Bone marrow aspirate smear.
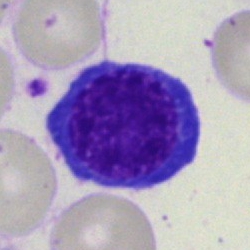Specimen: bone marrow smear.
Cell type: nucleated red blood cell.